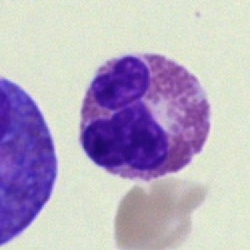Q: What cell is this?
A: This is an eosinophilic granulocyte.